Pappenheim-stained; bone marrow smear; 40× oil immersion — 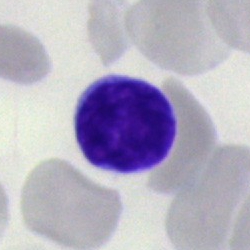 Q: Identify the cell.
A: This is a lymphocyte.